Single-cell crop · bone marrow aspirate smear — 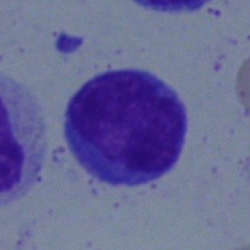 Q: Identify the cell.
A: This is a blast.